Brightfield microscopy, 40× oil immersion · bone marrow smear — 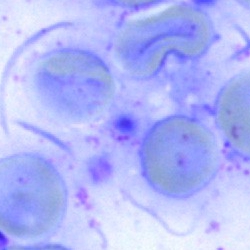Q: What is shown here?
A: It is an artifact.